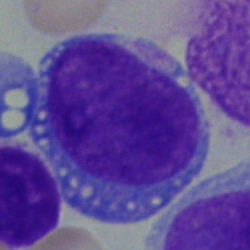Cell type = blast cell.